Bone marrow aspirate smear:
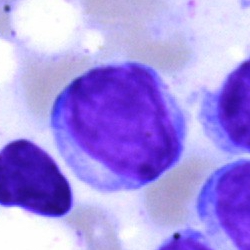The cell shown is a lymphocyte.